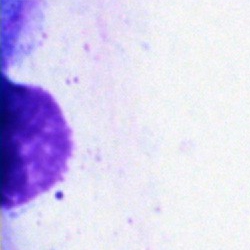
Single-cell crop from a bone marrow smear: artifact.